Cropped around one cell; peripheral blood smear.
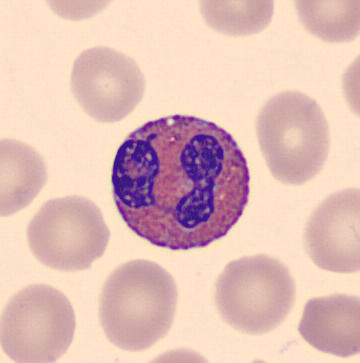Specimen: peripheral blood smear.
Cell: eosinophilic granulocyte.